250×250 · May-Grünwald-Giemsa stain · bone marrow smear:
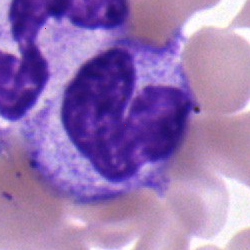This is a neutrophil (band).